Bone marrow aspirate smear — 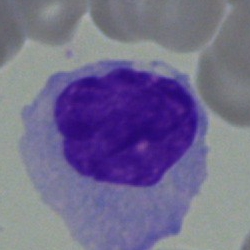

Cell at the center identified as a monocyte.